Field centered on one cell. 40× objective, oil immersion. Bone marrow aspirate smear
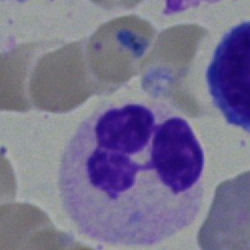Cell at the center identified as a polymorphonuclear neutrophil.